Peripheral blood smear — 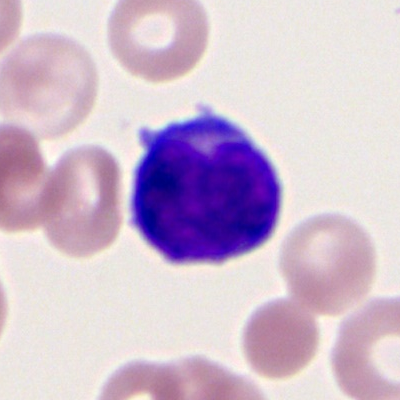

Q: What is the morphological classification of this cell?
A: This is a myeloblast.